Bone marrow aspirate smear · 250 by 250 pixels
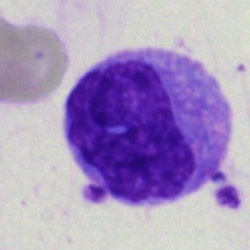 Monocyte.